Bone marrow aspirate smear.
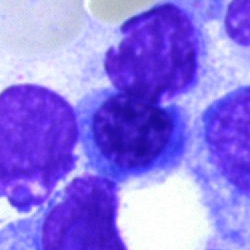
Morphological class: nucleated red blood cell.